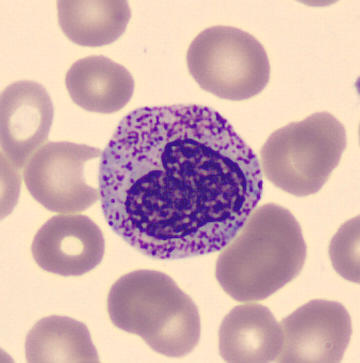Q: What is shown here?
A: Metamyelocyte.

Peripheral blood smear · cropped around one cell · May-Grünwald-Giemsa-stained.